Brightfield microscopy, 40× oil immersion. Bone marrow aspirate smear — 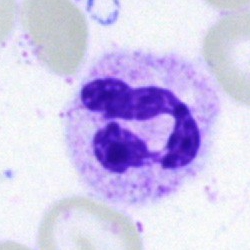The cell shown is a polymorphonuclear neutrophil.